Bone marrow smear — 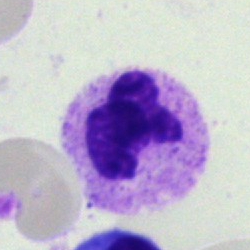

Morphology consistent with a segmented neutrophil.